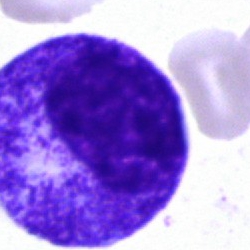 This is a promyelocyte.